250×250 · bone marrow aspirate smear — 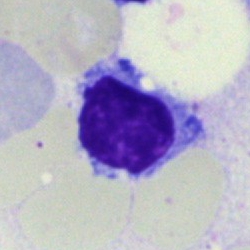

Q: What is the morphological classification of this cell?
A: It is a lymphocyte.